Bone marrow smear. 250×250 px — 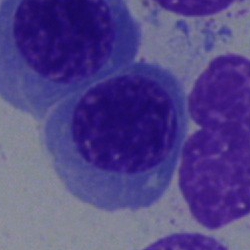
Specimen: bone marrow smear.
Classification: normoblast.
Lineage: erythroid.